Pappenheim-stained; bone marrow smear; brightfield microscopy, 40× oil immersion
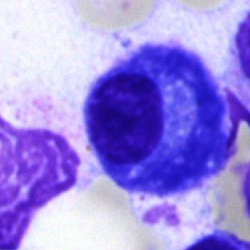 Cell type — plasmacyte.